400 by 400 pixels. Peripheral blood film. Romanowsky-stained:
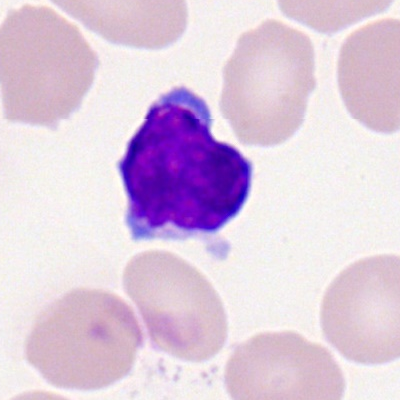 This is a typical lymphocyte.